Bone marrow smear
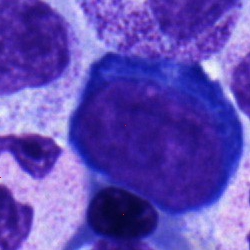
Q: What cell is this?
A: This is a proerythroblast.